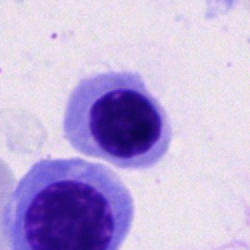Showing an erythroblast.